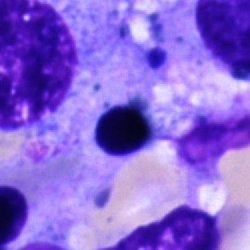 The morphological class is artefact.